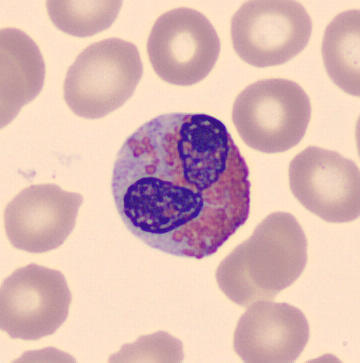

Peripheral blood film. Q: What cell is this?
A: Eosinophilic granulocyte.